250×250. Bone marrow smear.
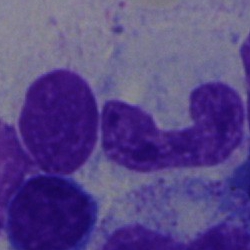
Classification — neutrophil (band).